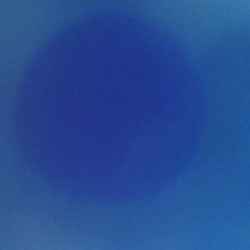
Showing an artefact.